Peripheral blood smear.
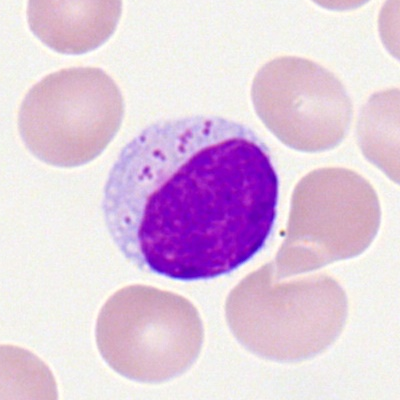The morphological class is typical lymphocyte.